40× objective, oil immersion · cell of interest centered in the field · bone marrow smear
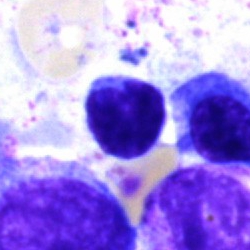
Specimen: bone marrow smear.
Cell: lymphocyte.